Bone marrow aspirate smear — 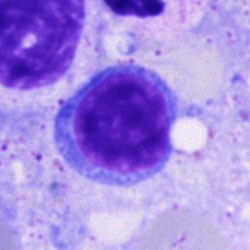The classification is lymphocyte.